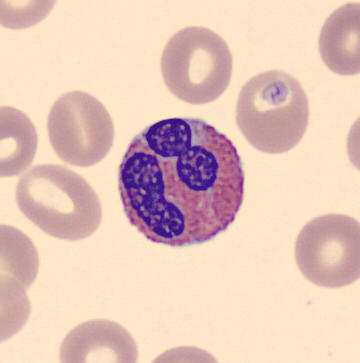
Morphological class — eosinophil.

Preparation: 360×363 · peripheral blood smear.